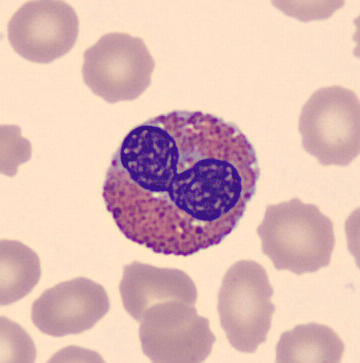

Peripheral blood film. CellaVision DM96.

The cell type is eosinophil.